Bone marrow aspirate smear
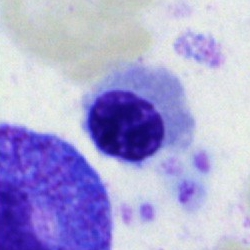Morphological class: erythroblast.